Pappenheim-stained · bone marrow aspirate smear: 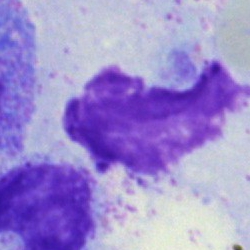
Q: What is shown here?
A: This is an artifact.